Romanowsky-stained. 400×400 px. Peripheral blood film
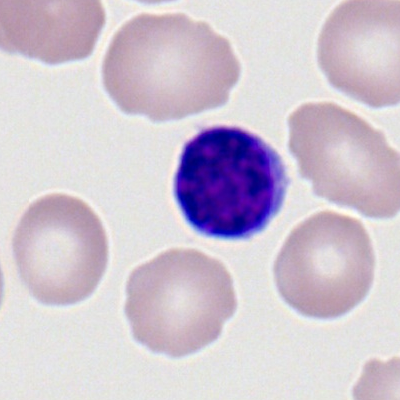 Cell type — typical lymphocyte.